Bone marrow aspirate smear. Brightfield microscopy, 40× oil immersion. May-Grünwald-Giemsa/Pappenheim stain: 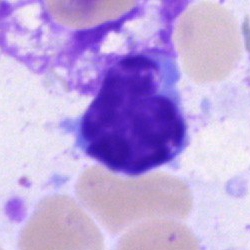 Morphological class: lymphocyte.